Bone marrow aspirate smear · May-Grünwald-Giemsa stain: 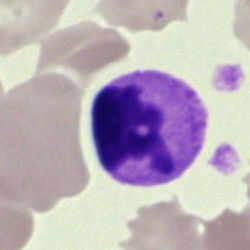Specimen: bone marrow aspirate smear.
Classification: unidentifiable cell.